250×250 · bone marrow aspirate smear · brightfield, 40× oil-immersion objective.
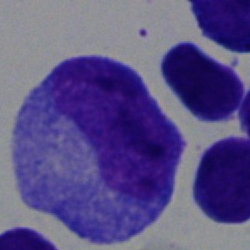 Q: Which cell type is shown here?
A: A promyelocyte.